Bone marrow aspirate smear; MGG-stained.
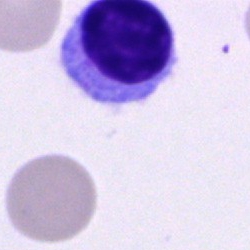

Morphology — lymphocyte.